Bone marrow aspirate smear — 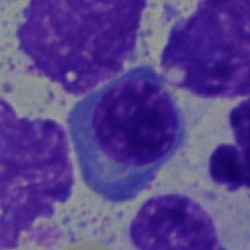
Specimen: bone marrow smear.
Cell type: erythroblast.
Lineage: erythroid.